Bone marrow aspirate smear:
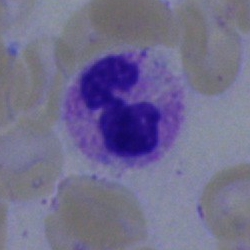Specimen: bone marrow smear.
Morphological class: neutrophil (segmented).